Bone marrow smear.
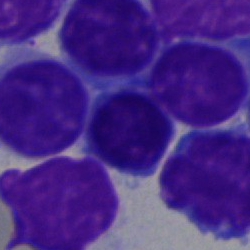

A lymphocyte.